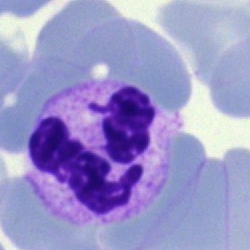 Morphology — polymorphonuclear neutrophil.